Bone marrow smear
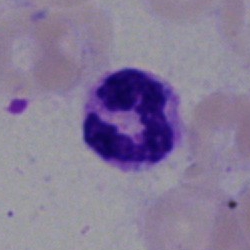

Impression → polymorphonuclear neutrophil.